Single-cell crop · brightfield, 40× oil-immersion objective · bone marrow smear: 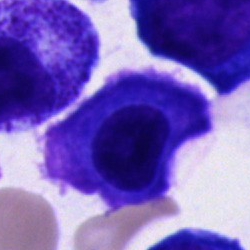

Q: What type of cell is this?
A: It is a plasmacyte.